Bone marrow smear
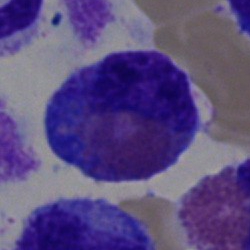
Cell type — eosinophil.